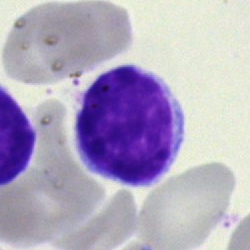The morphological class is lymphocyte.